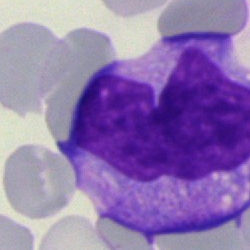
Morphological class — monocyte.